Bone marrow aspirate smear
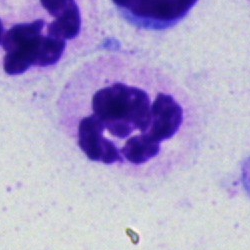
This is a segmented neutrophil.